Bone marrow aspirate smear.
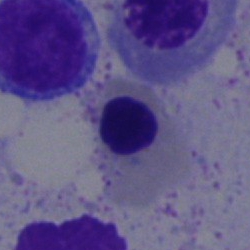

This is a nucleated red blood cell.